Bone marrow aspirate smear:
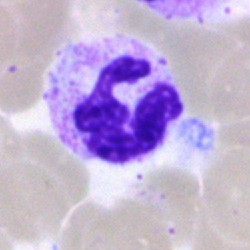
The cell is polymorphonuclear neutrophil.